Cropped around one cell. Bone marrow smear
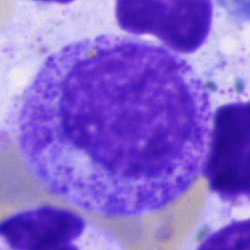Q: What is the morphological classification of this cell?
A: This is a promyelocyte.